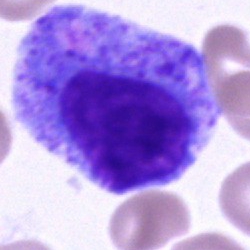
Specimen: bone marrow aspirate smear.
Morphological class: promyelocyte.
Lineage: myeloid.